Bone marrow aspirate smear: 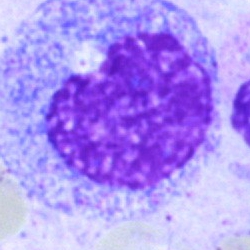Cell = metamyelocyte.